Brightfield, 40× oil-immersion objective · bone marrow aspirate smear · cropped around one cell — 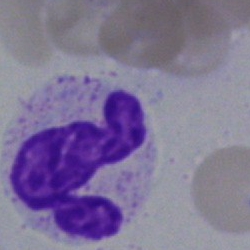

Neutrophil (segmented).